Bone marrow smear — 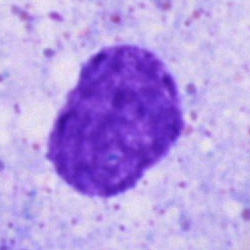
Classification: artefact.